Peripheral blood smear:
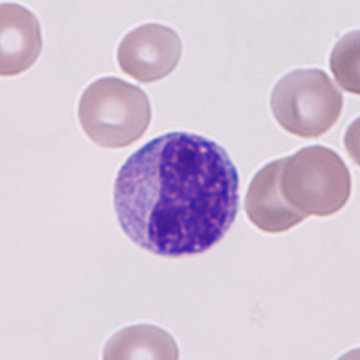
Immature granulocyte (promyelocyte, myelocyte or metamyelocyte).